Single-cell crop · bone marrow smear — 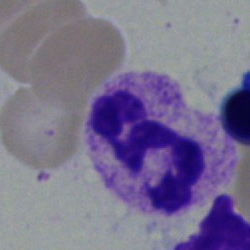
Showing a neutrophil (segmented).